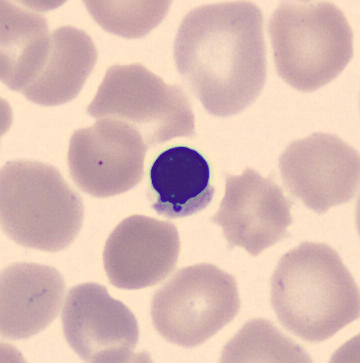

Peripheral blood smear; imaged on a CellaVision DM96 analyser; 360×363 px. The classification is nucleated red blood cell.